250×250; bone marrow aspirate smear
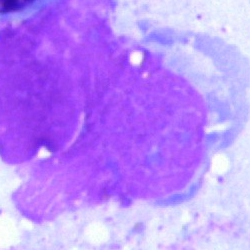
Q: What is shown here?
A: It is an artifact.